40× objective, oil immersion · bone marrow smear:
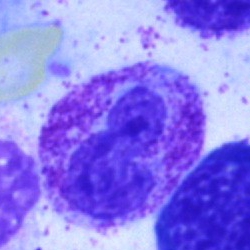 Classification = polymorphonuclear neutrophil.